Bone marrow smear — 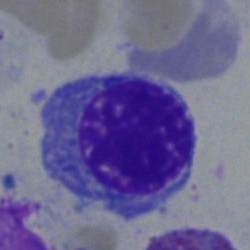
Nucleated red cell.